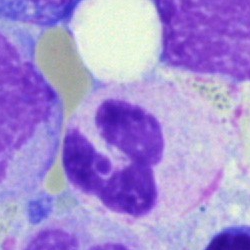

Morphology — neutrophil (segmented).